Peripheral blood film
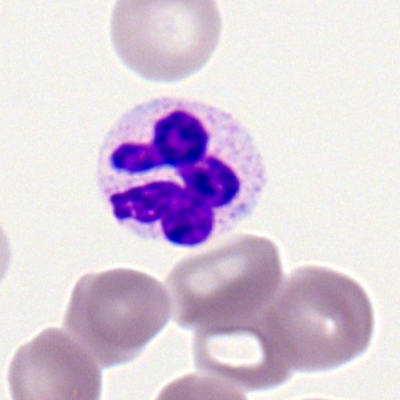
Impression → neutrophil (segmented).